MGG-stained. 250×250 px. Bone marrow aspirate smear.
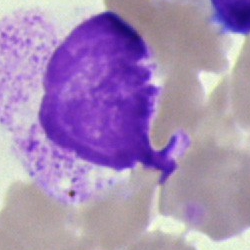 Morphology — unidentifiable cell.